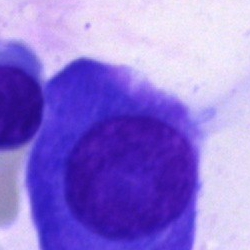{"cell_type": "plasma cell"}